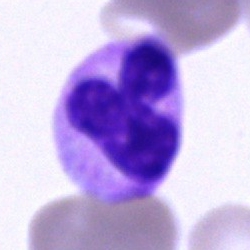
The cell is segmented neutrophil.